Bone marrow smear: 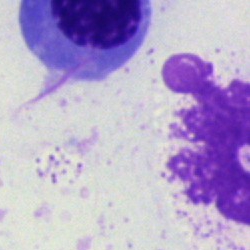 The cell type is artifact.